40× oil immersion · bone marrow aspirate smear — 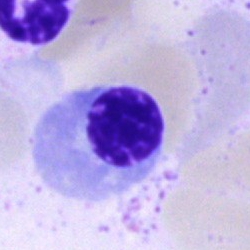Q: What cell is this?
A: Nucleated red blood cell.